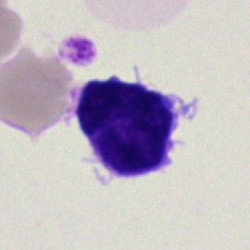Morphological class: artefact.